Bone marrow smear:
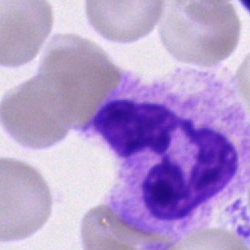
Classification = segmented neutrophil.